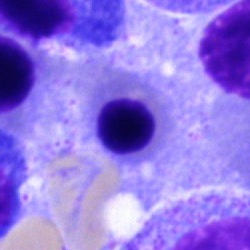Nucleated red cell.